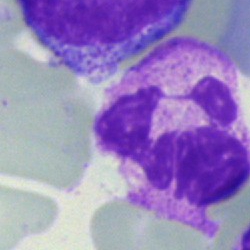 Cell: neutrophil (segmented).